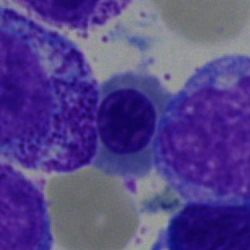 Impression → normoblast.